Bone marrow aspirate smear · brightfield microscopy, 40× oil immersion
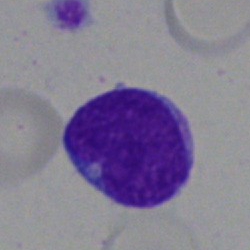Showing a lymphocyte.